Field centered on one cell · brightfield, 40× oil-immersion objective · bone marrow smear — 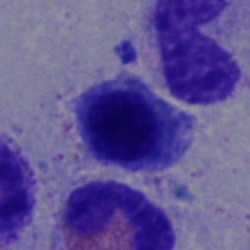
An erythroblast.